Brightfield, 100× oil-immersion objective; peripheral blood smear
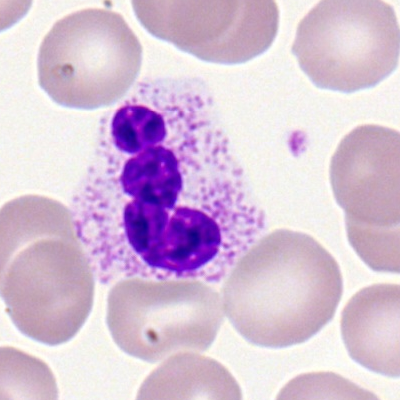 Morphology → segmented neutrophil.